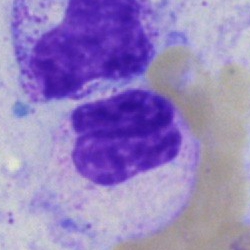Morphological class = band neutrophil.